Bone marrow aspirate smear:
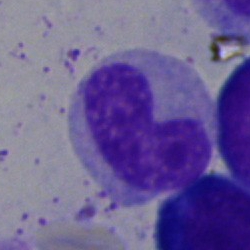 Impression — stab cell.